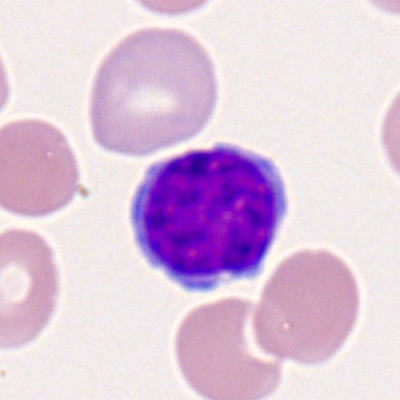
{"cell_type": "lymphocyte", "lineage": "lymphoid"}